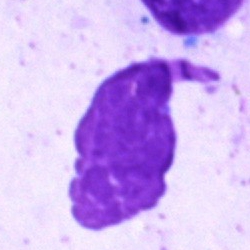 Q: What is shown here?
A: It is an artefact.